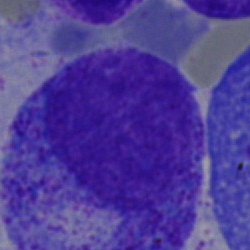Cell at the center identified as a myelocyte.